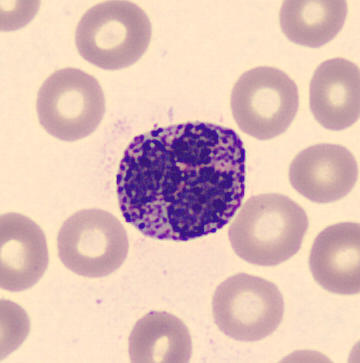The cell shown is a basophil.